Bone marrow aspirate smear
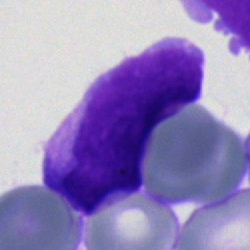 {"cell_type": "blast"}